Cell of interest centered in the field; 250 by 250 pixels; bone marrow aspirate smear.
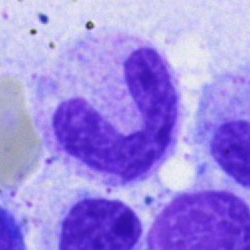
The cell is band-form neutrophil.